Bone marrow smear — 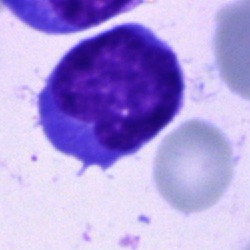
Q: Identify the cell.
A: This is a blast.